250 by 250 pixels. Bone marrow smear.
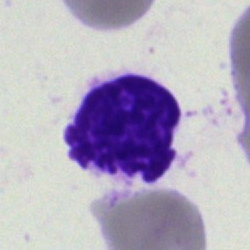 The cell shown is an artefact.